Bone marrow aspirate smear: 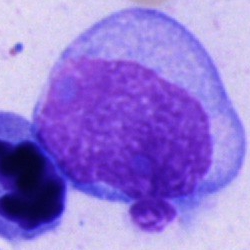Q: What is shown here?
A: Blast cell.